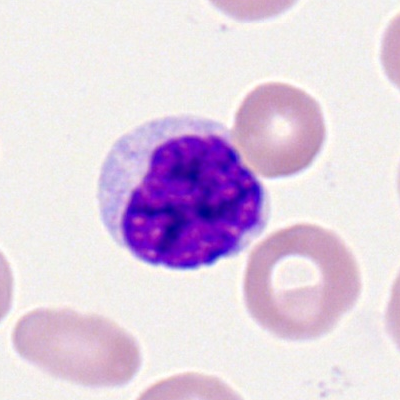 {"cell_type": "lymphocyte", "lineage": "lymphoid"}